Bone marrow aspirate smear · 250 by 250 pixels · 40× objective, oil immersion — 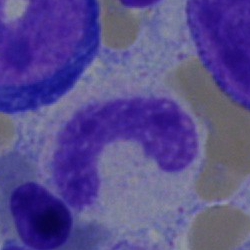
Specimen: bone marrow aspirate smear.
Cell type: neutrophil (band).